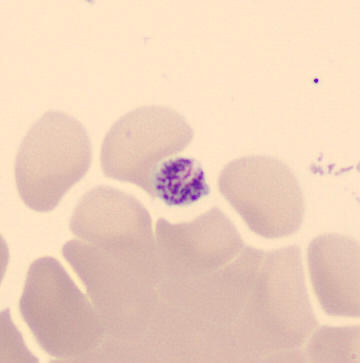 Specimen: peripheral blood smear.
Cell type: thrombocyte.